Bone marrow aspirate smear
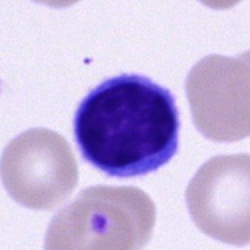Cell type — lymphocyte.